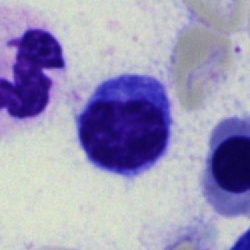

Cell at the center identified as a lymphocyte.